Image size 250×250 · bone marrow smear — 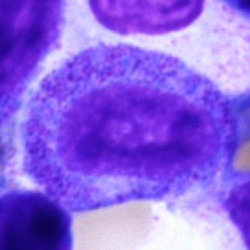

Morphology consistent with a progranulocyte.